Bone marrow aspirate smear — 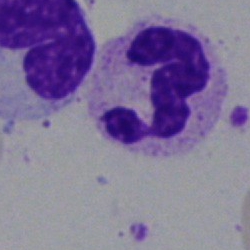
Q: What is the morphological classification of this cell?
A: This is a polymorphonuclear neutrophil.